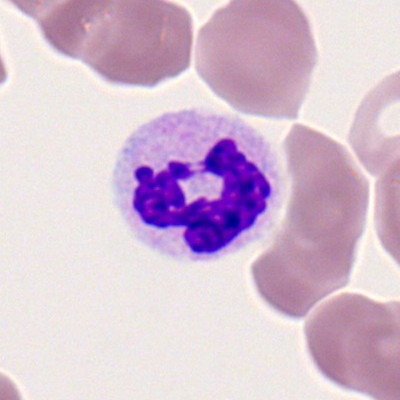Cell = polymorphonuclear neutrophil.